Bone marrow aspirate smear · Pappenheim-stained · field centered on one cell
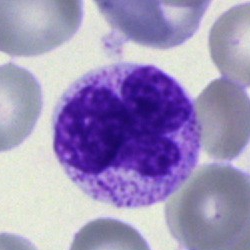
Q: What cell is this?
A: Polymorphonuclear neutrophil.